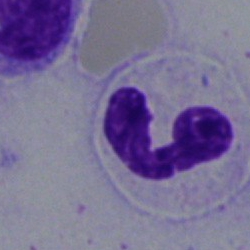 Morphological class — polymorphonuclear neutrophil.